Bone marrow aspirate smear
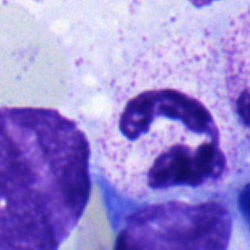
Classification — segmented neutrophil.